Bone marrow aspirate smear.
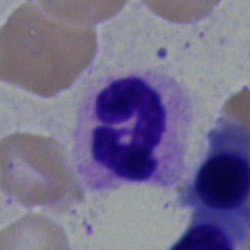
Specimen: bone marrow aspirate smear.
Cell type: segmented neutrophil.
Lineage: myeloid.